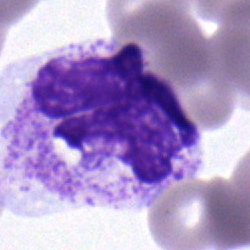
Morphological class: neutrophil (segmented).